Brightfield microscopy, 40× oil immersion. Field centered on one cell. Bone marrow aspirate smear.
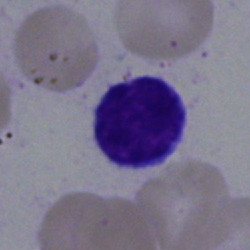 Q: What cell is this?
A: A lymphocyte.